Bone marrow aspirate smear · 40× objective, oil immersion: 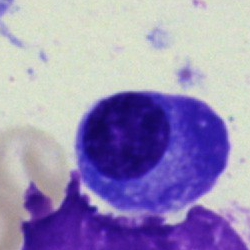

Morphology → plasmacyte.